Bone marrow aspirate smear.
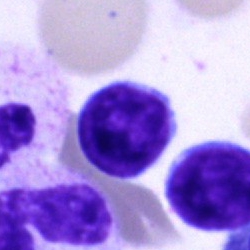

Cell — lymphocyte.